Peripheral blood film:
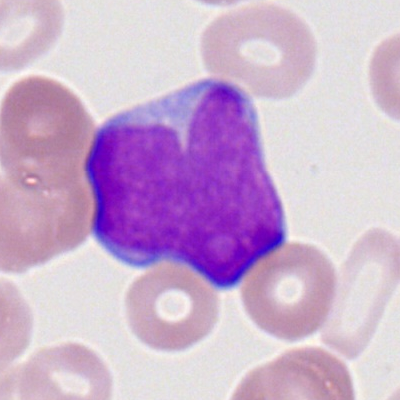

Cell — myeloblast.